Bone marrow smear:
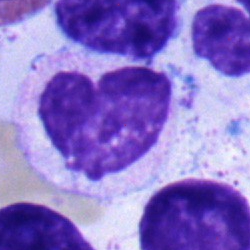 Cell at the center identified as a neutrophil (band).